Bone marrow aspirate smear: 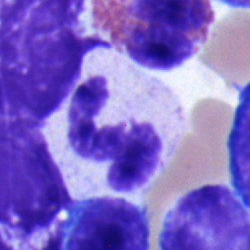
Specimen: bone marrow smear.
Morphological class: segmented neutrophil.